40× oil immersion · bone marrow aspirate smear · May-Grünwald-Giemsa stain:
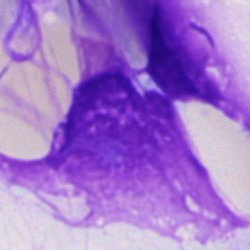
Q: What is shown here?
A: Artefact.